Bone marrow aspirate smear: 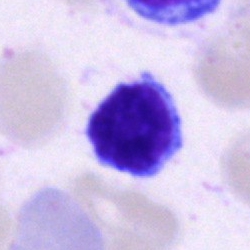Cell at the center identified as a lymphocyte.